Bone marrow aspirate smear
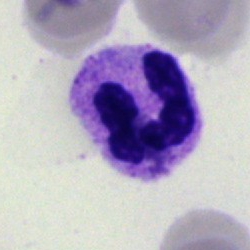 Cell type — polymorphonuclear neutrophil.